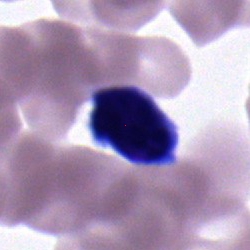
The classification is lymphocyte.